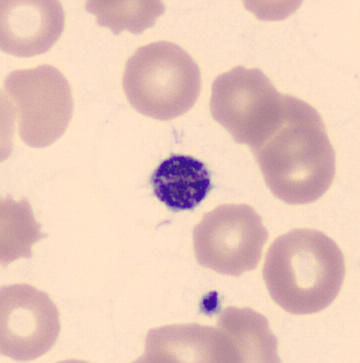

Morphology consistent with a platelet.
Peripheral blood film; May Grünwald-Giemsa stain.